Bone marrow smear; May-Grünwald-Giemsa/Pappenheim stain
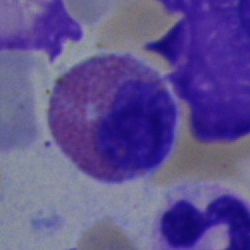Specimen: bone marrow aspirate smear.
Classification: eosinophilic granulocyte.
Lineage: myeloid.